Bone marrow aspirate smear.
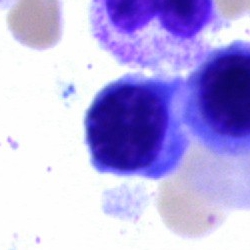

Nucleated red cell.